Bone marrow smear:
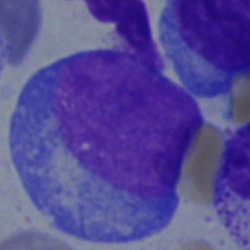
The cell shown is a blast.